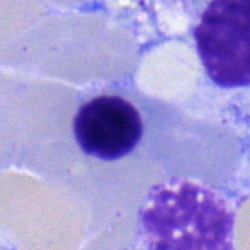
{"cell_type": "nucleated red cell"}